Bone marrow smear.
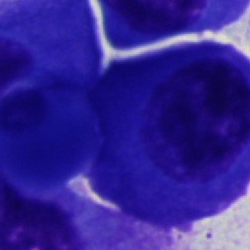

Specimen: bone marrow smear.
Cell type: plasmacyte.